May-Grünwald-Giemsa/Pappenheim stain · field centered on one cell · bone marrow smear.
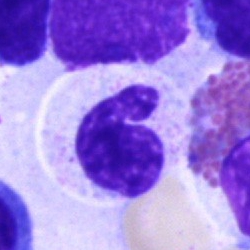
Cell: neutrophil (segmented).